Image size 250×250 · bone marrow smear:
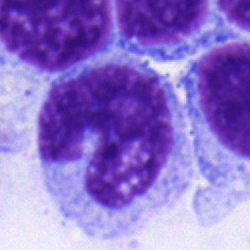

Q: What cell is this?
A: A stab cell.